MGG-stained. Bone marrow aspirate smear — 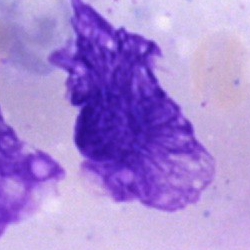 Specimen: bone marrow aspirate smear.
Cell: artifact.